Bone marrow aspirate smear. Brightfield microscopy, 40× oil immersion.
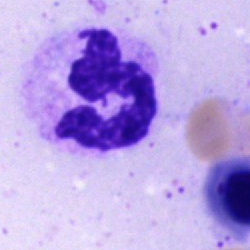

{"cell_type": "neutrophil (segmented)", "lineage": "myeloid"}